Bone marrow smear
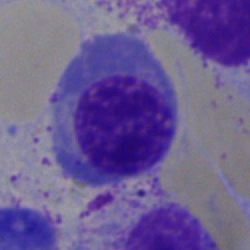 {"cell_type": "nucleated red blood cell", "lineage": "erythroid"}